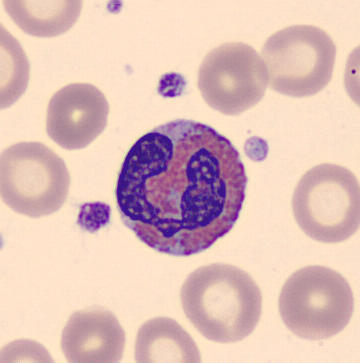 Impression → eosinophil.